Single-cell crop; bone marrow smear; Pappenheim-stained — 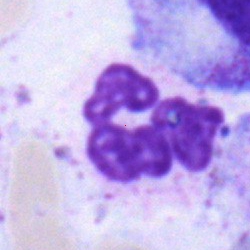{"cell_type": "segmented neutrophil"}